Bone marrow smear — 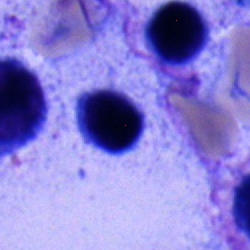
Cell: lymphocyte.